Bone marrow smear
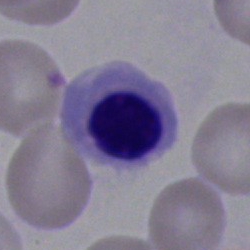Nucleated red blood cell.